Bone marrow aspirate smear: 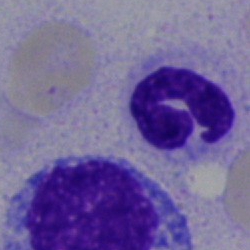 Q: What is shown here?
A: This is a polymorphonuclear neutrophil.